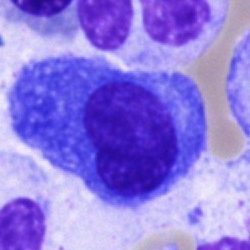
Plasmacyte.